Bone marrow aspirate smear; 250×250
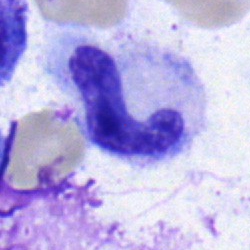 Impression — stab cell.